Bone marrow aspirate smear · 250×250 px — 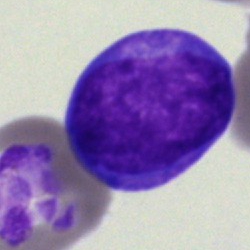

The cell is blast cell.